Peripheral blood smear:
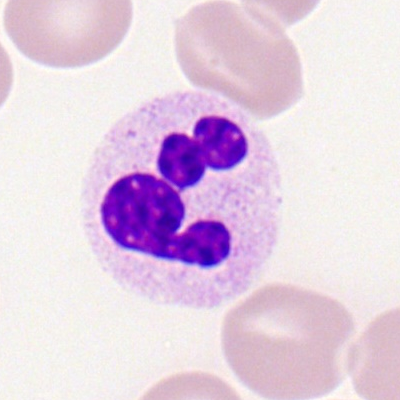 Showing a neutrophil (segmented).